Peripheral blood film — 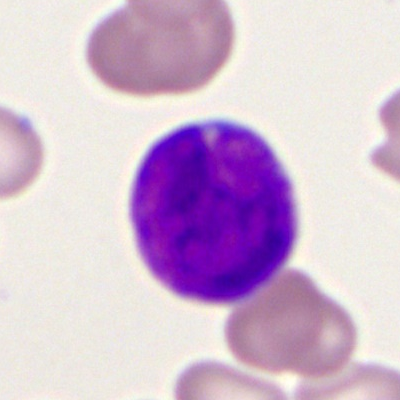Q: What is shown here?
A: This is a myeloid blast.